Bone marrow smear
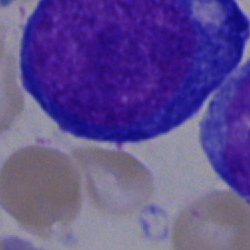
The morphological class is proerythroblast.